Bone marrow aspirate smear
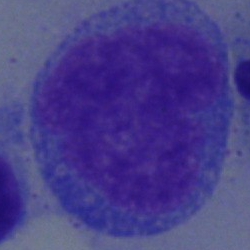
Impression → blast cell.